Bone marrow aspirate smear
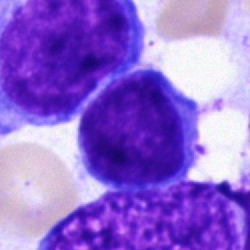 Lymphocyte.